Bone marrow smear · cell of interest centered in the field: 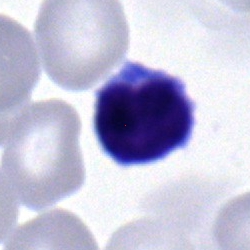Showing a lymphocyte.